MGG-stained · bone marrow smear · brightfield, 40× oil-immersion objective.
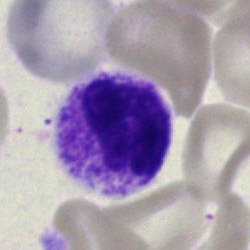An unidentifiable cell.